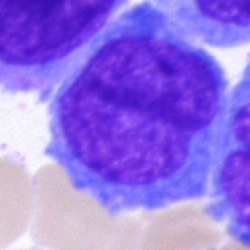

Single-cell crop from a bone marrow smear: blast.